Peripheral blood film
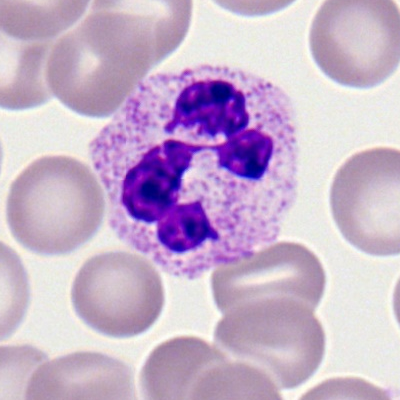 Morphological class — polymorphonuclear neutrophil.